Peripheral blood smear. Cropped around one cell.
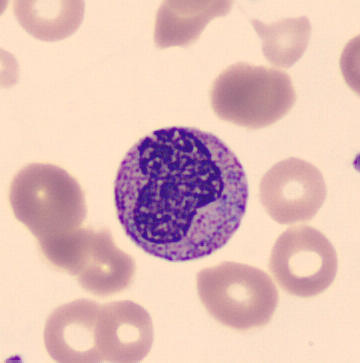

The classification is metamyelocyte.